Bone marrow aspirate smear — 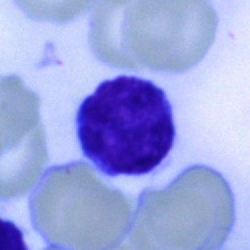
The morphological class is lymphocyte.